Bone marrow smear.
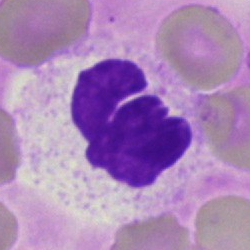 Classification — neutrophil (segmented).